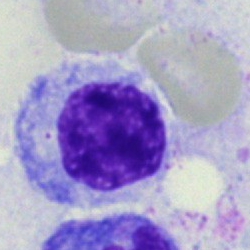

Q: What type of cell is this?
A: It is a myelocyte.